Cell of interest centered in the field · bone marrow aspirate smear · brightfield microscopy, 40× oil immersion — 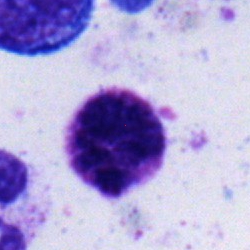

The morphological class is basophil.